Image size 250×250. Bone marrow aspirate smear — 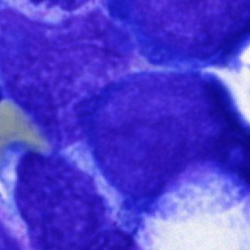 Q: Identify the cell.
A: It is a blast cell.